Bone marrow aspirate smear: 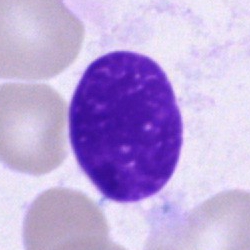
Morphology consistent with an artifact.